Bone marrow aspirate smear — 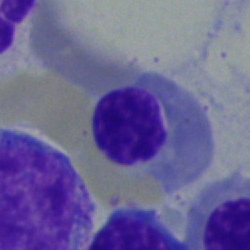Morphology consistent with an erythroblast.